Bone marrow aspirate smear — 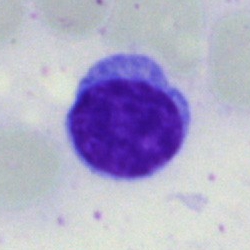
Cell type — lymphocyte.